Brightfield microscopy, 40× oil immersion; bone marrow smear: 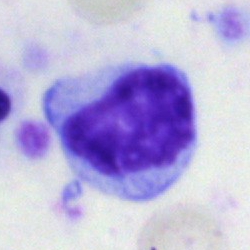
Cell type: myelocyte.